May-Grünwald-Giemsa stain. Bone marrow smear. 250×250
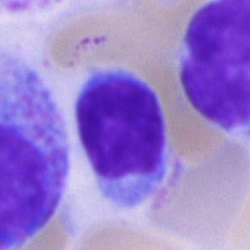Specimen: bone marrow smear.
Classification: lymphocyte.